Bone marrow smear: 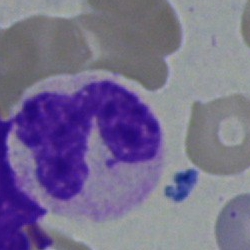
This is a neutrophil (segmented).